Bone marrow aspirate smear:
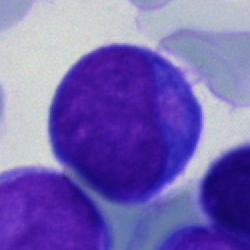 Showing a blast.